Bone marrow aspirate smear · cell of interest centered in the field.
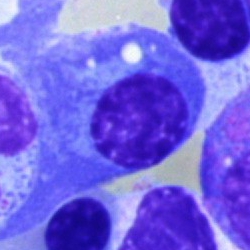
Cell: plasma cell.